Bone marrow aspirate smear:
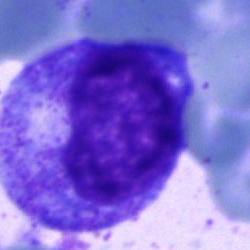

Cell: promyelocyte.